Bone marrow smear: 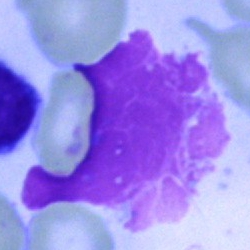 The cell type is artifact.